Image size 250×250. Bone marrow aspirate smear. 40× objective, oil immersion:
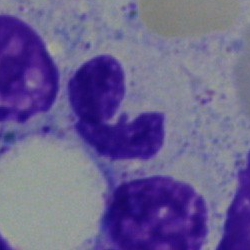

Cell at the center identified as a segmented neutrophil.